Bone marrow smear
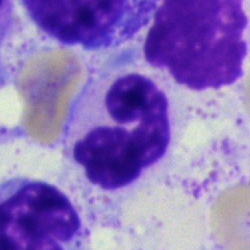

Q: What cell is this?
A: It is a polymorphonuclear neutrophil.